Bone marrow aspirate smear — 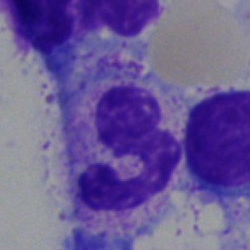
A neutrophil (segmented).